Bone marrow aspirate smear.
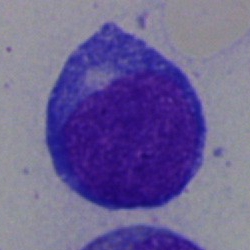 Impression — promyelocyte.